Bone marrow aspirate smear
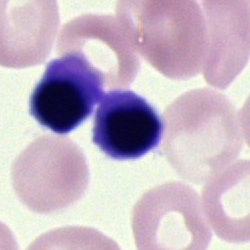
Showing a nucleated red blood cell.